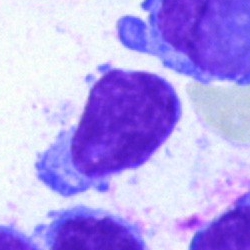 Classification = lymphocyte.